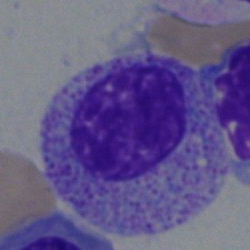

Q: What is the morphological classification of this cell?
A: It is a myelocyte.